Bone marrow smear: 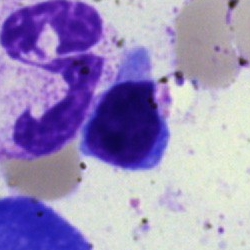 Showing a neutrophil (segmented).